Cell of interest centered in the field; peripheral blood film — 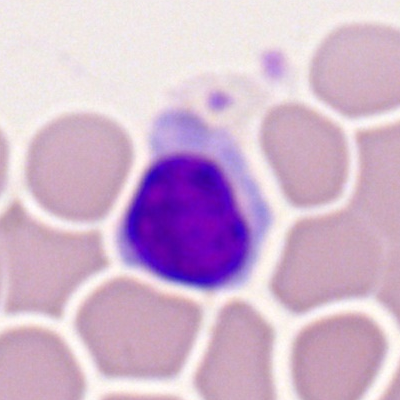 Specimen: peripheral blood film.
Classification: lymphocyte.